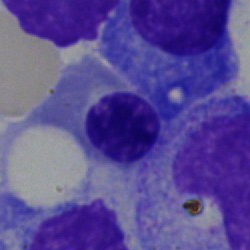

A nucleated red blood cell on a bone marrow smear.